Bone marrow aspirate smear — 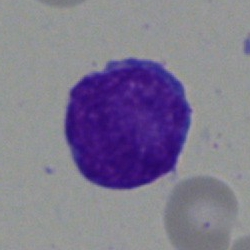 Morphological class = lymphocyte.